Field centered on one cell · bone marrow smear · brightfield, 40× oil-immersion objective
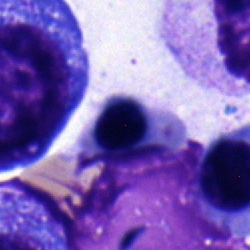

The cell is nucleated red blood cell.